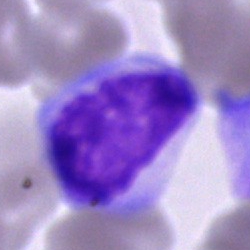
Specimen: bone marrow smear.
Cell: unidentifiable cell.